Bone marrow smear: 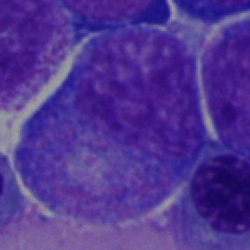Q: What is the morphological classification of this cell?
A: It is a progranulocyte.